Pappenheim-stained. 40× oil immersion. Bone marrow smear — 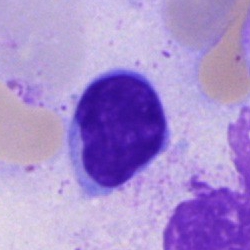
Impression → lymphocyte.